Image size 250×250 · bone marrow aspirate smear · brightfield, 40× oil-immersion objective:
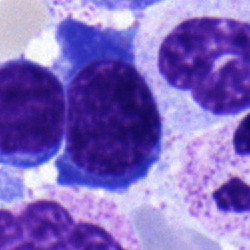Morphology — nucleated red blood cell.